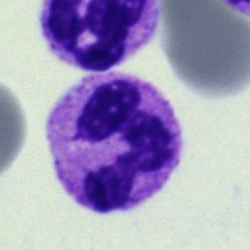
Classification: segmented neutrophil.